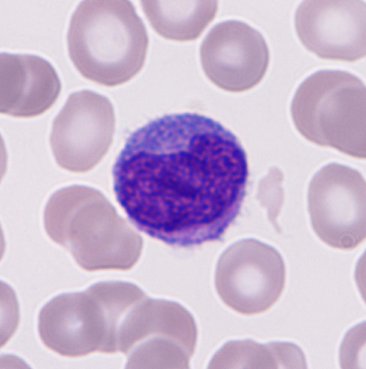
Acquisition: Peripheral blood smear. Morphology — monocyte.